Bone marrow smear.
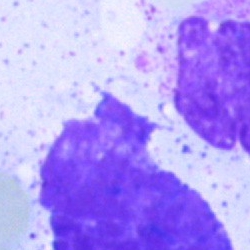

Morphological class = artefact.